Bone marrow smear
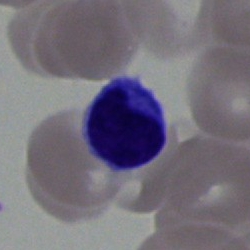

Morphological class: lymphocyte.